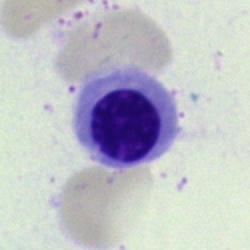

Single-cell crop from a bone marrow smear: normoblast.